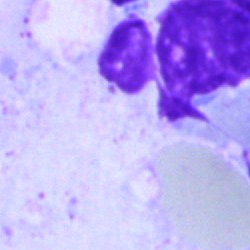The morphological class is artefact.